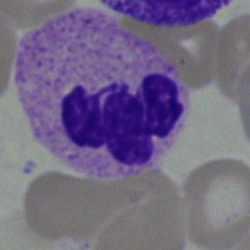The cell type is polymorphonuclear neutrophil.